Peripheral blood smear.
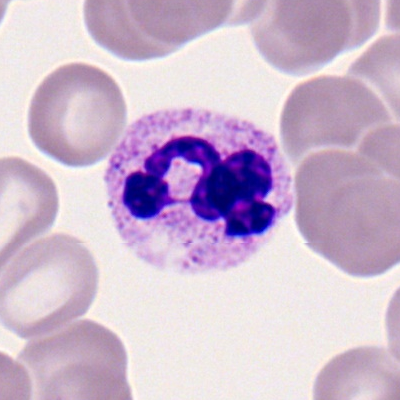

Classification — polymorphonuclear neutrophil.